Bone marrow aspirate smear:
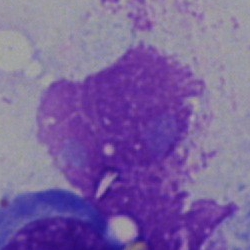 An artifact.